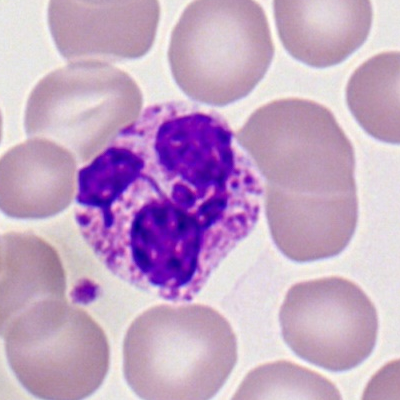
Cell type = basophil.